Bone marrow smear · single-cell crop:
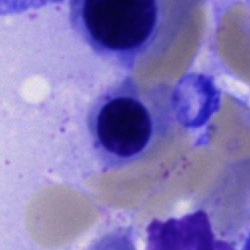

Specimen: bone marrow aspirate smear.
Morphological class: erythroblast.
Lineage: erythroid.